Bone marrow smear. MGG-stained. Brightfield, 40× oil-immersion objective.
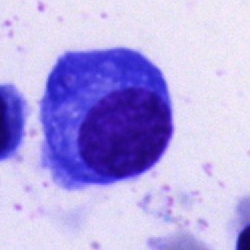 Q: What is shown here?
A: Plasma cell.